250×250 px; field centered on one cell; bone marrow smear: 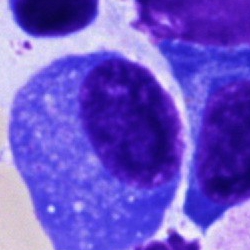
Plasmacyte.